400×400 px; peripheral blood film:
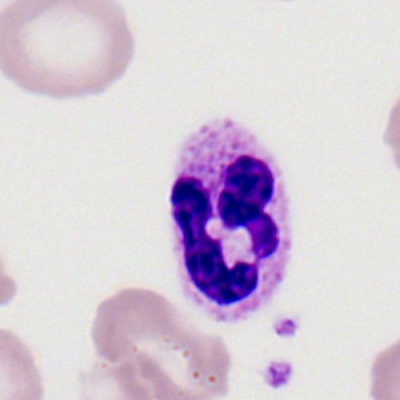Q: What is shown here?
A: A polymorphonuclear neutrophil.